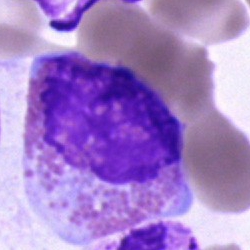 Specimen: bone marrow aspirate smear.
Morphological class: eosinophil.